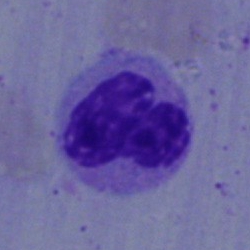
The classification is stab cell.